100× oil immersion. Romanowsky-type stain. Peripheral blood film:
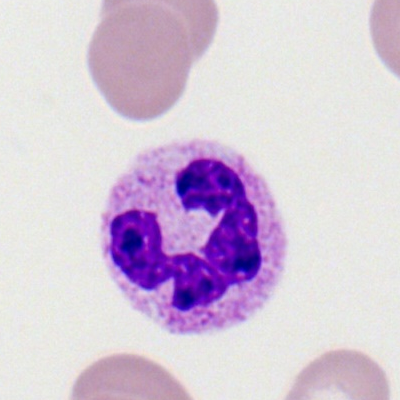 Q: Which cell type is shown here?
A: Segmented neutrophil.